Bone marrow smear · 40× oil immersion.
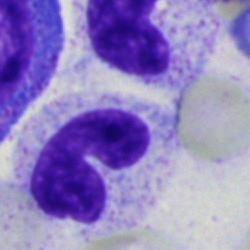

Q: What type of cell is this?
A: It is a band-form neutrophil.